Romanowsky-stained; peripheral blood film; cropped around one cell:
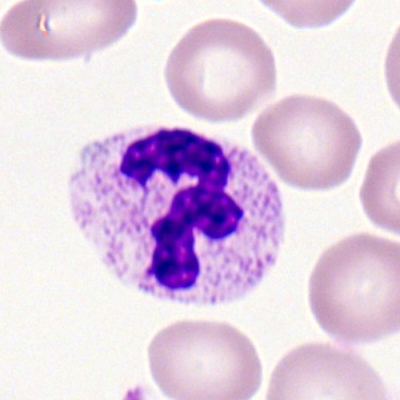

Cell type: polymorphonuclear neutrophil.